Cell of interest centered in the field; bone marrow smear — 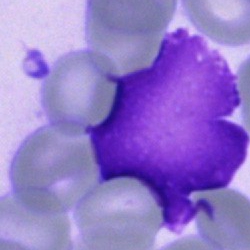 Artefact.